Bone marrow aspirate smear:
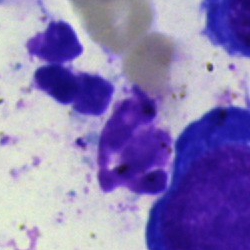
Polymorphonuclear neutrophil.